Bone marrow smear.
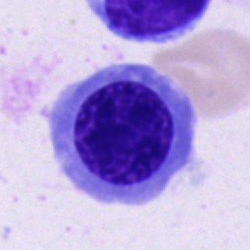The cell shown is a normoblast.